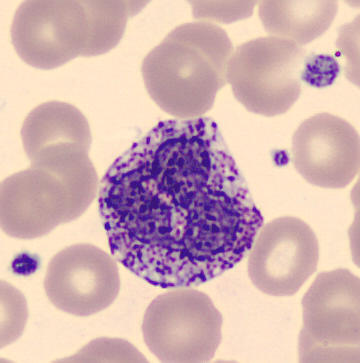
A basophil.